Bone marrow smear.
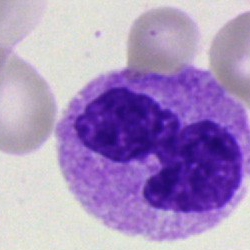

Classification: neutrophil (segmented).